Bone marrow smear: 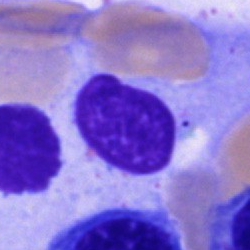
Impression — artefact.